250×250 px. Bone marrow aspirate smear: 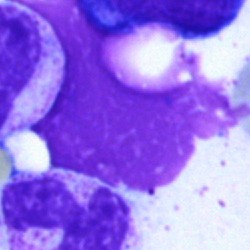 The cell shown is an artefact.